Bone marrow smear:
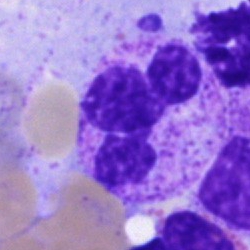 A segmented neutrophil.